Bone marrow smear.
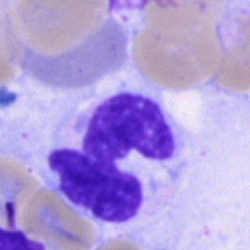Morphological class = neutrophil (segmented).